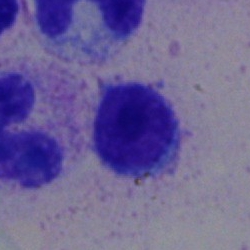 The morphological class is lymphocyte.